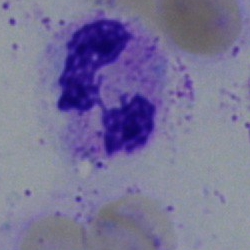
Bone marrow smear showing a polymorphonuclear neutrophil.